Peripheral blood film; 400×400; 100× objective, oil immersion
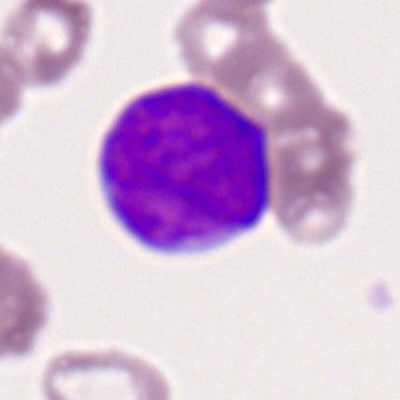The classification is myeloid blast.